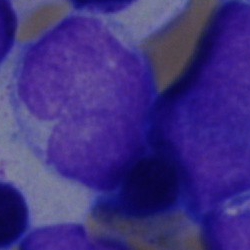Morphology — blast.